Bone marrow aspirate smear; image size 250×250 — 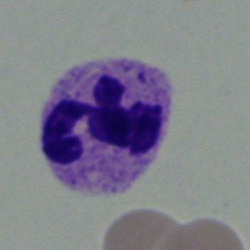
Specimen: bone marrow aspirate smear.
Cell type: segmented neutrophil.
Lineage: myeloid.